Bone marrow aspirate smear — 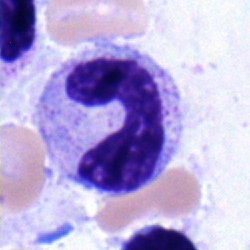 Q: Which cell type is shown here?
A: This is a band-form neutrophil.